Bone marrow aspirate smear: 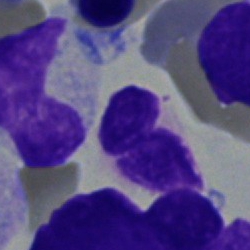

Segmented neutrophil.